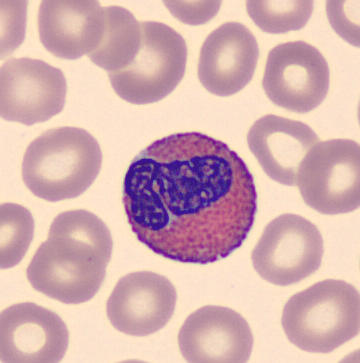
Acquisition: Peripheral blood film.

{"cell_type": "eosinophil"}